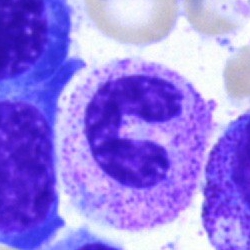
Morphology — stab cell.